Bone marrow smear; brightfield microscopy, 40× oil immersion: 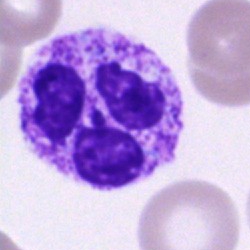

Cell — segmented neutrophil.